Bone marrow smear. Image size 250×250
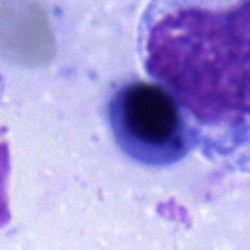Cell — nucleated red blood cell.